Bone marrow smear — 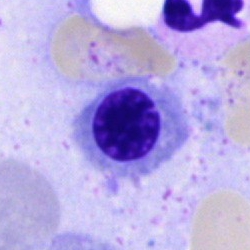 {"cell_type": "nucleated red blood cell", "lineage": "erythroid"}